Bone marrow smear
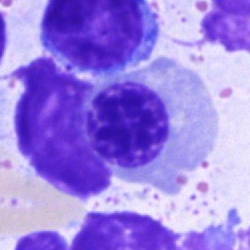
Q: What type of cell is this?
A: This is a nucleated red cell.